Bone marrow smear.
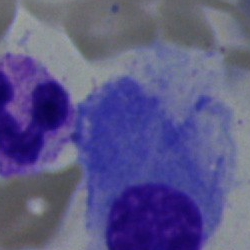
Q: What is the morphological classification of this cell?
A: Plasmacyte.